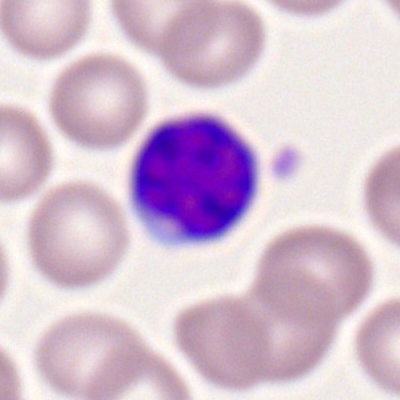

The morphological class is typical lymphocyte.